May-Grünwald-Giemsa stain. Bone marrow aspirate smear:
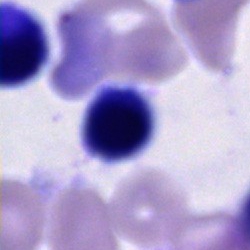 Specimen: bone marrow smear.
Morphological class: unidentifiable cell.